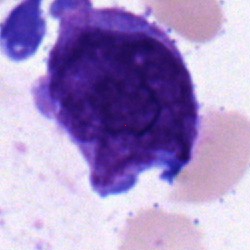 Impression — blast cell.